Bone marrow smear
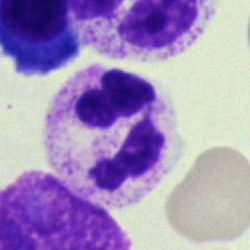 Classification = neutrophil (segmented).